Cell of interest centered in the field; bone marrow smear:
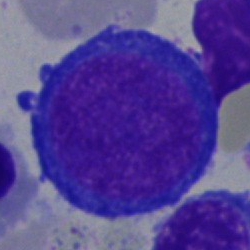

Morphology consistent with a proerythroblast.